Bone marrow aspirate smear
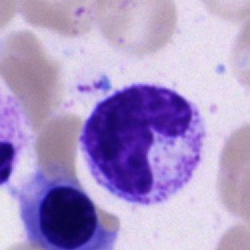A segmented neutrophil.